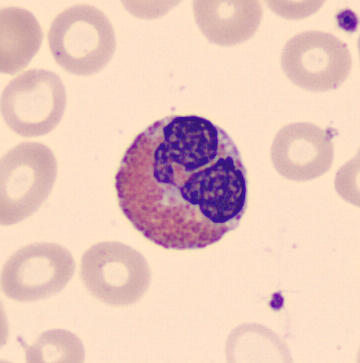 An eosinophilic granulocyte on a peripheral blood smear.